Bone marrow aspirate smear.
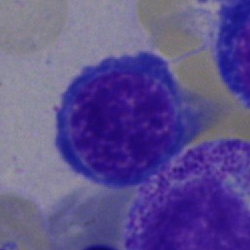

{"cell_type": "normoblast", "lineage": "erythroid"}